Bone marrow smear. 250×250 — 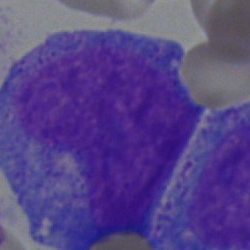

Specimen: bone marrow smear.
Cell type: progranulocyte.